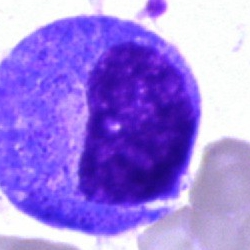 Specimen: bone marrow aspirate smear.
Classification: metamyelocyte.
Lineage: myeloid.